Bone marrow aspirate smear; 250 by 250 pixels
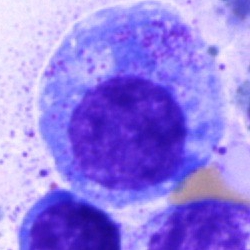 The classification is promyelocyte.